Peripheral blood smear:
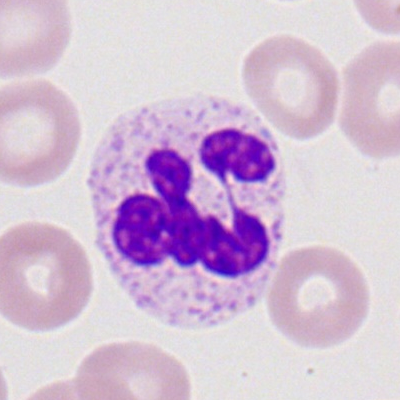

Cell at the center identified as a segmented neutrophil.